Bone marrow smear; 250×250
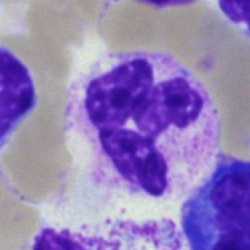 Morphological class = segmented neutrophil.